Bone marrow smear; cropped around one cell — 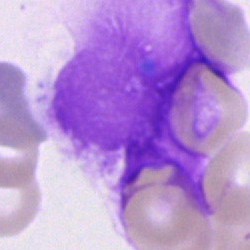

Classification: artefact.